Image size 250×250 · bone marrow aspirate smear.
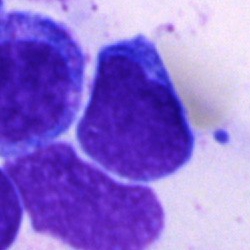Q: What type of cell is this?
A: A blast cell.